Bone marrow aspirate smear.
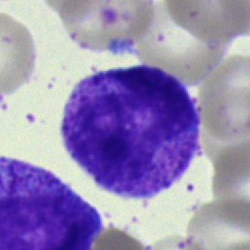
Showing a metamyelocyte.